Cropped around one cell; bone marrow aspirate smear
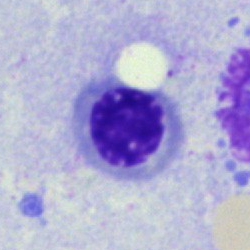

The cell shown is an erythroblast.